Bone marrow aspirate smear — 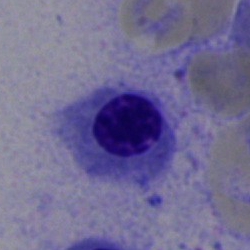
Impression → nucleated red cell.